Bone marrow smear: 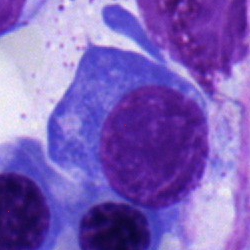Q: What type of cell is this?
A: A plasmacyte.